Peripheral blood smear. 100× objective, oil immersion — 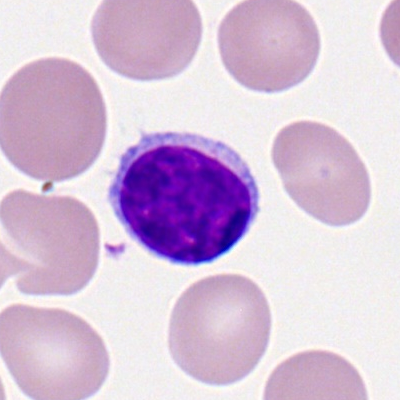 Morphological class = typical lymphocyte.